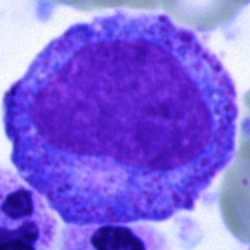

The morphological class is progranulocyte.